Field centered on one cell · bone marrow smear · brightfield microscopy, 40× oil immersion: 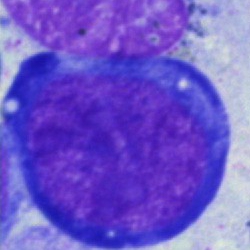

Cell type — pronormoblast.